Bone marrow aspirate smear
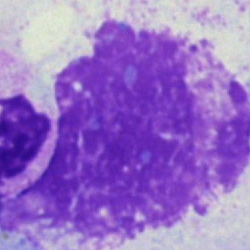 Impression → artifact.